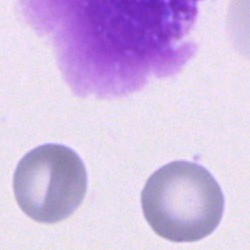 The cell is artefact.